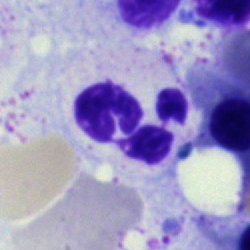
Morphological class = polymorphonuclear neutrophil.